Bone marrow aspirate smear:
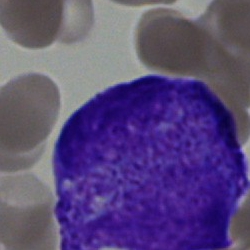
Specimen: bone marrow aspirate smear.
Cell: blast.